Single-cell crop · May-Grünwald-Giemsa stain · bone marrow smear.
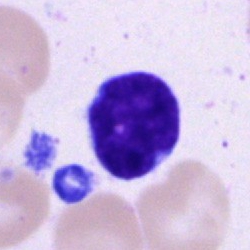 Cell = lymphocyte.